Bone marrow smear. Brightfield microscopy, 40× oil immersion — 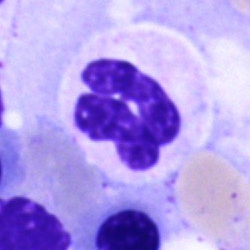
The classification is polymorphonuclear neutrophil.